Bone marrow aspirate smear; image size 250×250 — 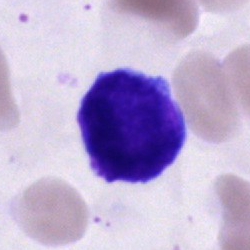
Morphology consistent with a lymphocyte.